Bone marrow smear — 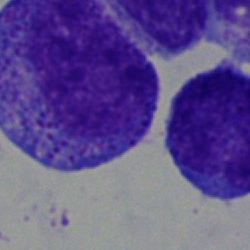Showing a progranulocyte.